Cell of interest centered in the field. Bone marrow aspirate smear.
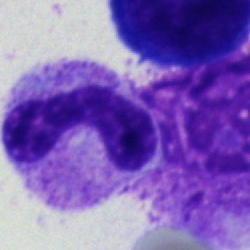Cell = neutrophil (band).